Bone marrow smear; 40× objective, oil immersion:
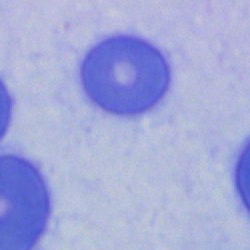Classification — unidentifiable cell.